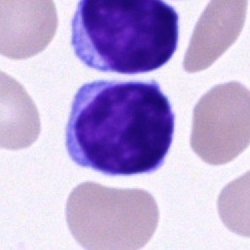{"cell_type": "lymphocyte", "lineage": "lymphoid"}